250 by 250 pixels. Bone marrow aspirate smear:
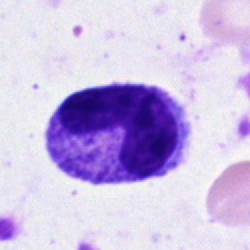 Morphology consistent with a band neutrophil.